Brightfield, 40× oil-immersion objective. Bone marrow aspirate smear. Field centered on one cell — 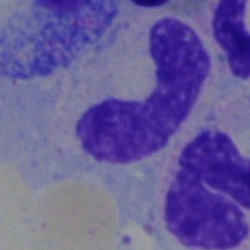Q: What is shown here?
A: It is a neutrophil (band).